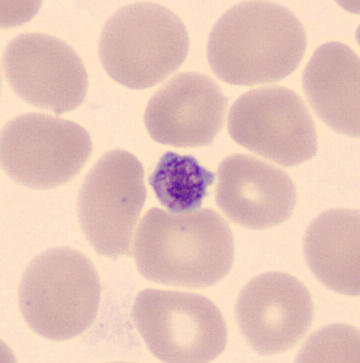Peripheral blood smear · automated cell imaging (CellaVision DM96).

Morphology consistent with a thrombocyte.